Bone marrow aspirate smear:
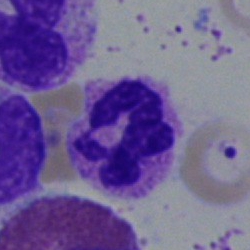Specimen: bone marrow smear.
Classification: segmented neutrophil.
Lineage: myeloid.